Bone marrow aspirate smear: 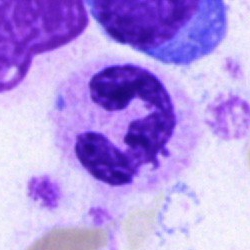

Cell: neutrophil (segmented).